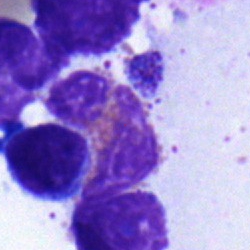
Morphology consistent with an eosinophilic granulocyte.